Bone marrow aspirate smear:
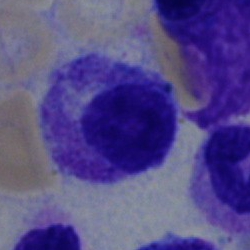{"cell_type": "myelocyte", "lineage": "myeloid"}